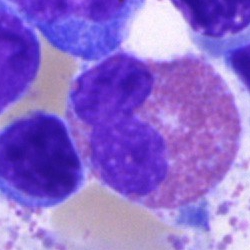
The cell shown is an eosinophilic granulocyte.